Bone marrow smear · cell of interest centered in the field.
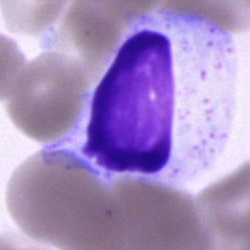 Q: Identify the cell.
A: It is an unidentifiable cell.